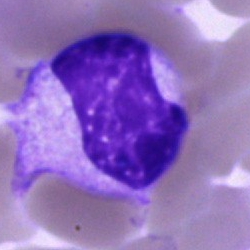Bone marrow smear showing an unidentifiable cell.